MGG-stained. Bone marrow aspirate smear. 250×250.
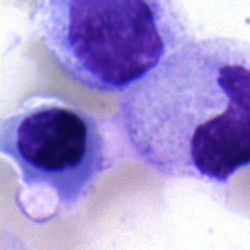
{"cell_type": "erythroblast"}